May-Grünwald-Giemsa/Pappenheim stain · bone marrow smear
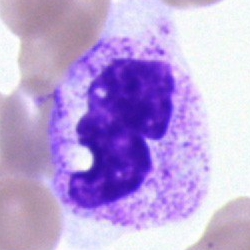 This is a neutrophil (segmented).